Bone marrow aspirate smear: 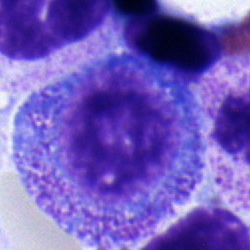

This is a promyelocyte.